Bone marrow smear.
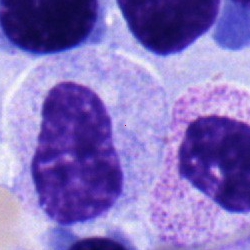 Myelocyte.